250 by 250 pixels. MGG-stained. Bone marrow smear: 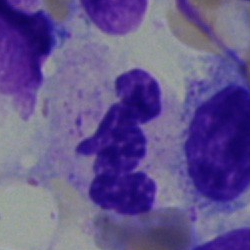Cell = neutrophil (segmented).